Bone marrow smear. Cropped around one cell
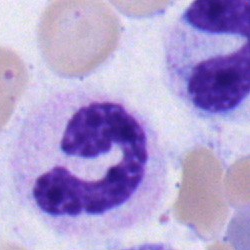

Cell — polymorphonuclear neutrophil.